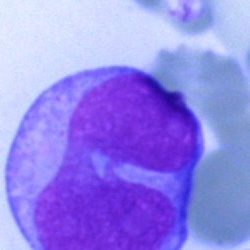
Impression — blast.